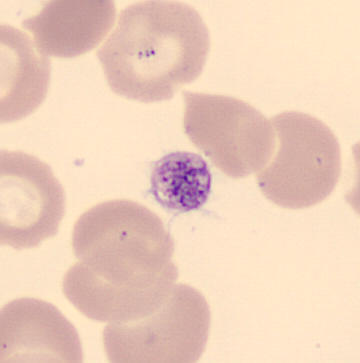
Identified as a platelet.

Peripheral blood film.